Bone marrow aspirate smear.
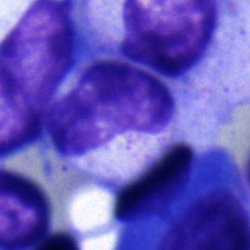Morphology consistent with a metamyelocyte.